Bone marrow smear · May-Grünwald-Giemsa/Pappenheim stain
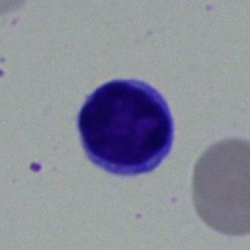
The cell shown is a lymphocyte.